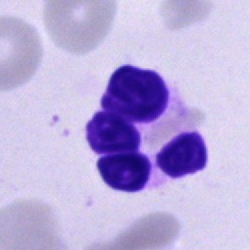This is a polymorphonuclear neutrophil.